Bone marrow aspirate smear
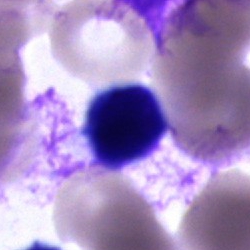 Q: What type of cell is this?
A: Unidentifiable cell.